Peripheral blood film — 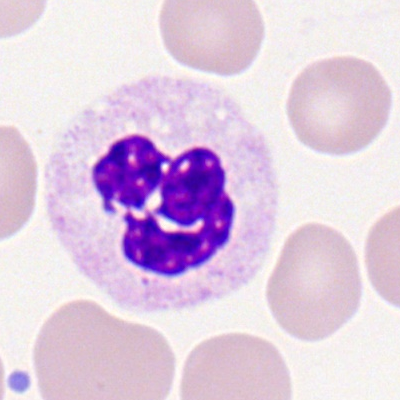Cell at the center identified as a segmented neutrophil.